Pappenheim-stained; bone marrow smear; 40× oil immersion: 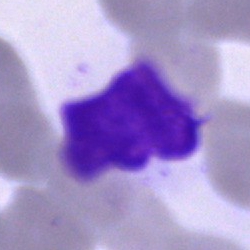

Q: What is shown here?
A: An artefact.